Bone marrow smear; 40× objective, oil immersion — 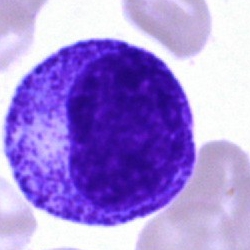 The classification is promyelocyte.